Bone marrow smear:
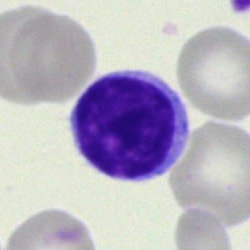 Impression — lymphocyte.